Bone marrow smear: 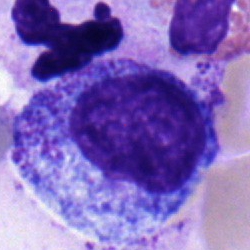
This is a promyelocyte.